Bone marrow aspirate smear:
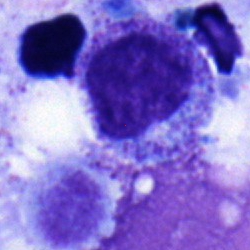{"cell_type": "myelocyte", "lineage": "myeloid"}